Bone marrow aspirate smear · 250×250:
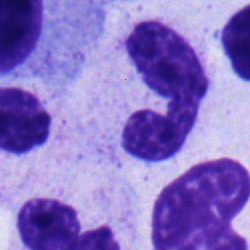

Cell type: polymorphonuclear neutrophil.